Bone marrow aspirate smear — 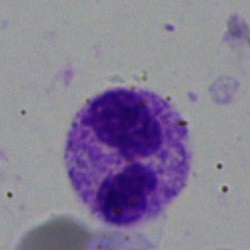
Segmented neutrophil.